Image size 250×250. Bone marrow aspirate smear — 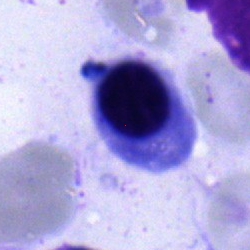
Morphology consistent with an erythroblast.